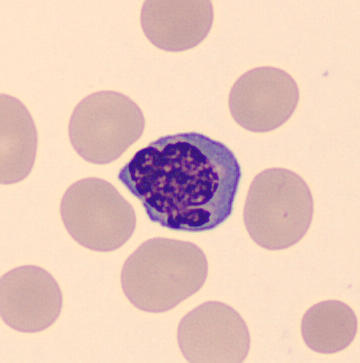Cell = erythroblast. Preparation: Peripheral blood film; MGG stain.